Bone marrow aspirate smear. Cropped around one cell — 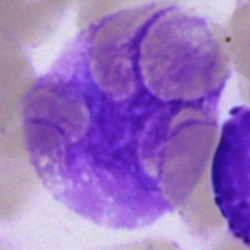 Morphology consistent with an artifact.